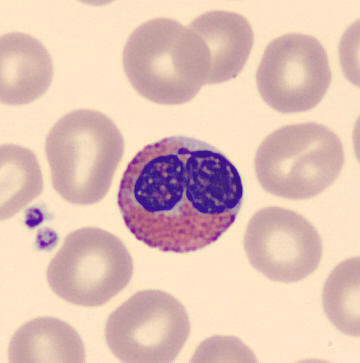
The morphological class is eosinophilic granulocyte.